Bone marrow aspirate smear; May-Grünwald-Giemsa/Pappenheim stain: 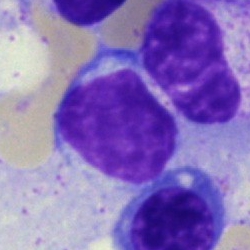
Impression → lymphocyte.